May-Grünwald-Giemsa/Pappenheim stain. Bone marrow aspirate smear. Single-cell crop
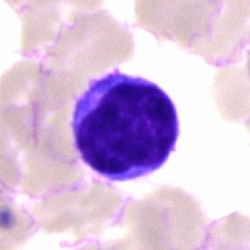
Cell type = lymphocyte.